Bone marrow aspirate smear
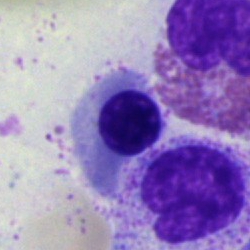 Specimen: bone marrow smear.
Cell type: nucleated red cell.
Lineage: erythroid.